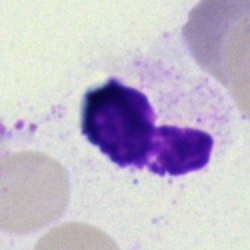
Single-cell crop from a bone marrow smear: artefact.